Bone marrow smear; 40× objective, oil immersion; 250 by 250 pixels: 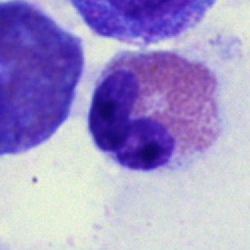
Cell — eosinophilic granulocyte.